Bone marrow aspirate smear
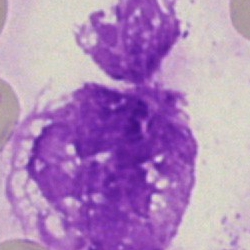 Cell = artifact.